Bone marrow smear — 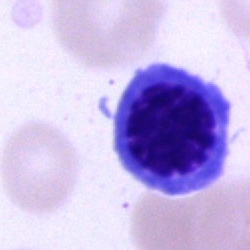

Morphology consistent with an erythroblast.